250 by 250 pixels · cell of interest centered in the field · bone marrow smear — 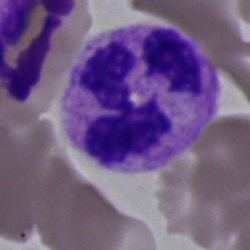

Q: What is the morphological classification of this cell?
A: It is a polymorphonuclear neutrophil.